Bone marrow aspirate smear:
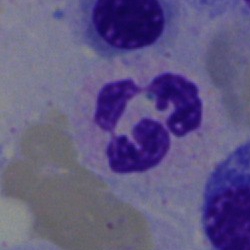 Cell type = segmented neutrophil.